Bone marrow aspirate smear.
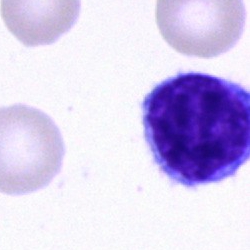Impression → lymphocyte.